Field centered on one cell; bone marrow aspirate smear; Pappenheim-stained: 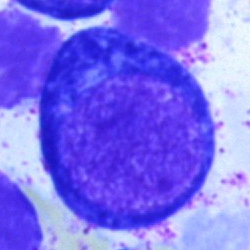 Impression → pronormoblast.